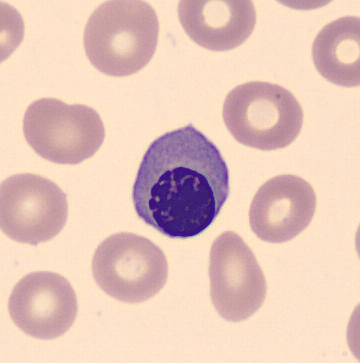Q: Identify the cell.
A: It is a nucleated red blood cell.

Peripheral blood smear.